Peripheral blood film. Romanowsky stain — 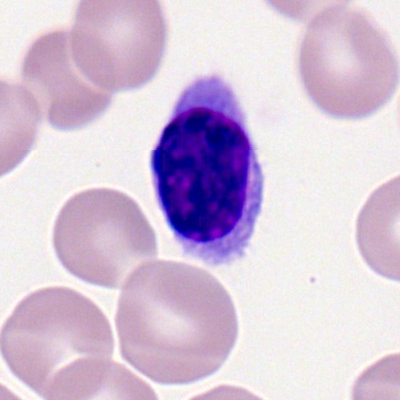The morphological class is lymphocyte.